Bone marrow aspirate smear.
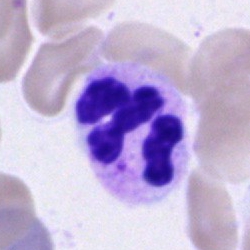
Q: What type of cell is this?
A: A segmented neutrophil.